Pappenheim-stained; bone marrow smear.
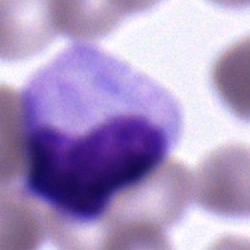
Impression — metamyelocyte.